Peripheral blood film.
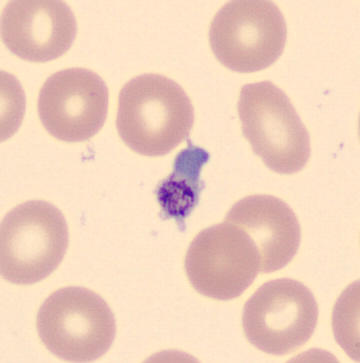

Q: What is shown here?
A: This is a platelet (thrombocyte).